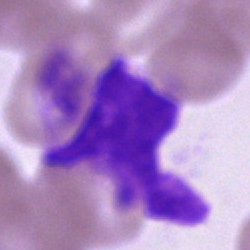 Classification = artefact.